Bone marrow aspirate smear — 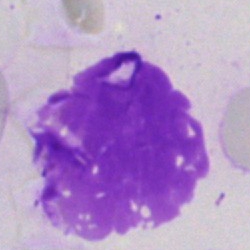 Impression — artefact.